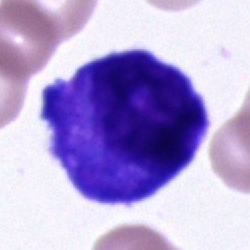Specimen: bone marrow smear.
Cell: unidentifiable cell.